250 by 250 pixels · bone marrow smear: 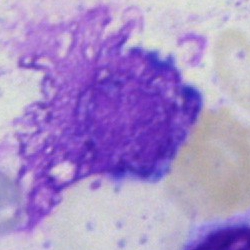
{"cell_type": "artefact"}